Bone marrow smear. Cell of interest centered in the field
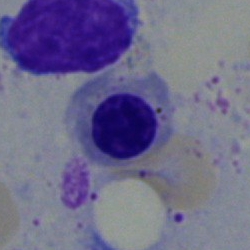Morphology consistent with a normoblast.